Bone marrow aspirate smear · Pappenheim-stained: 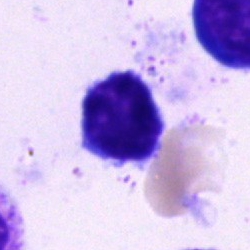The cell shown is a lymphocyte.